Bone marrow smear:
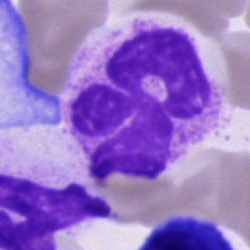Q: What type of cell is this?
A: It is a neutrophil (segmented).